Bone marrow smear:
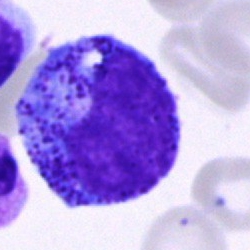Q: What cell is this?
A: It is a progranulocyte.